Peripheral blood film; 100× oil immersion; 400×400 px:
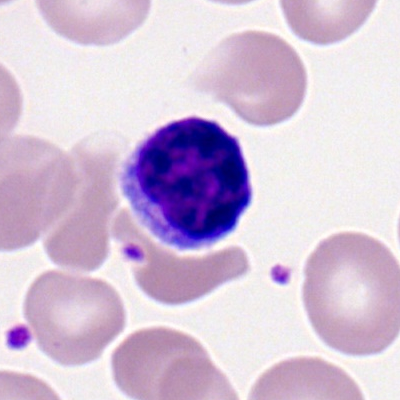

Typical lymphocyte.